250×250; bone marrow smear; brightfield microscopy, 40× oil immersion:
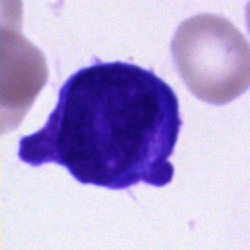This is a blast cell.